Peripheral blood smear:
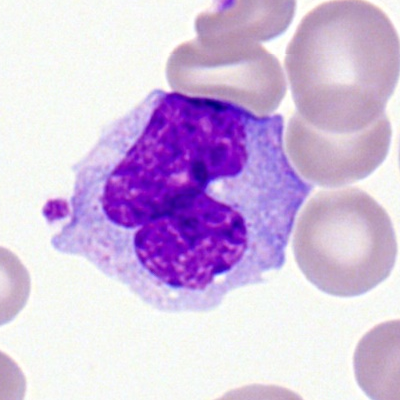
The cell is monocyte.